Bone marrow smear
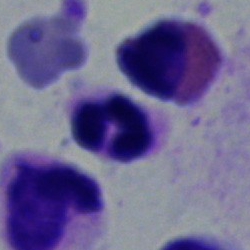 {"cell_type": "eosinophil", "lineage": "myeloid"}